Bone marrow aspirate smear: 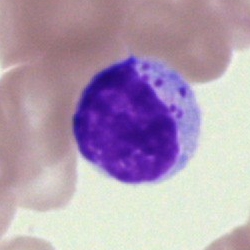

Specimen: bone marrow aspirate smear.
Cell type: lymphocyte.
Lineage: lymphoid.